Peripheral blood smear:
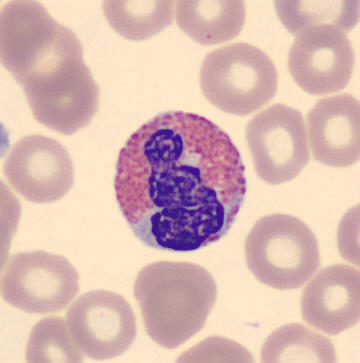

This is an eosinophil.